Bone marrow smear — 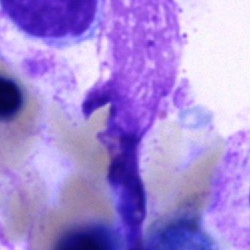

The classification is artifact.